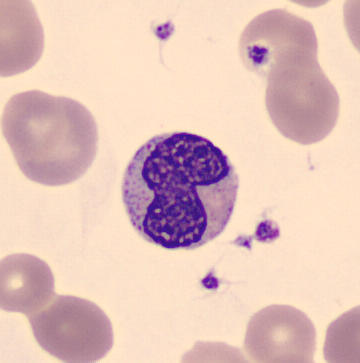

Specimen: peripheral blood smear.
Classification: metamyelocyte.